May-Grünwald-Giemsa stain · bone marrow smear · 40× objective, oil immersion
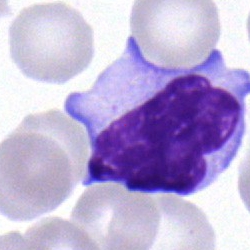 Specimen: bone marrow smear.
Cell type: lymphocyte.
Lineage: lymphoid.